Bone marrow smear.
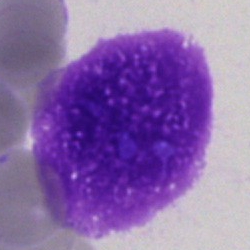 The cell type is artefact.